Bone marrow aspirate smear; MGG-stained:
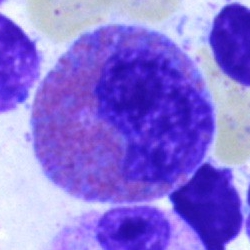

Eosinophil.